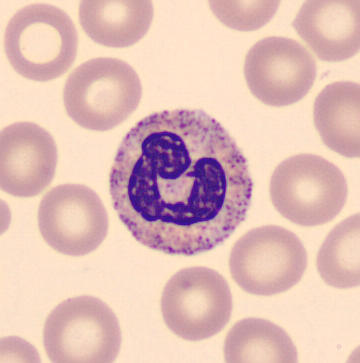

Image: Peripheral blood film. 360 by 363 pixels.
Morphology consistent with a band neutrophil.